Bone marrow smear · 40× oil immersion.
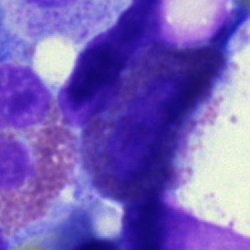
Morphology consistent with an artifact.